Bone marrow smear.
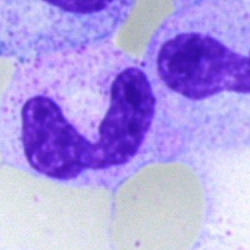
Morphological class — polymorphonuclear neutrophil.